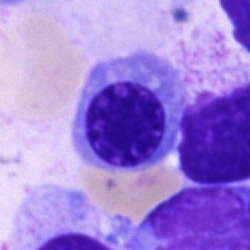Normoblast.